Bone marrow smear:
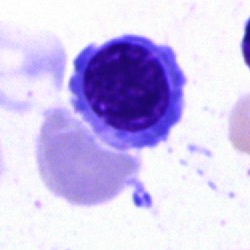This is a normoblast.